Field centered on one cell. 250×250 px. Bone marrow aspirate smear
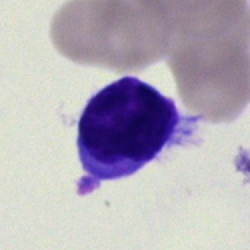

Q: What is the morphological classification of this cell?
A: It is a lymphocyte.